Peripheral blood film; image size 400×400.
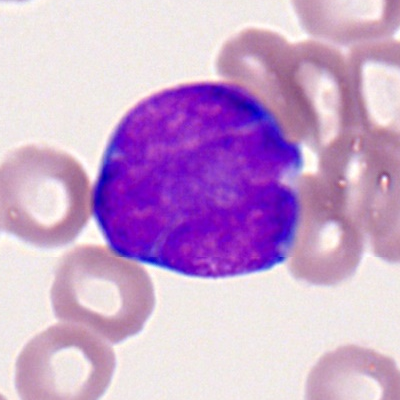{"cell_type": "myeloblast"}